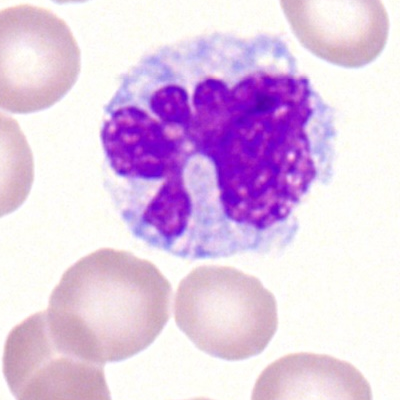
The cell shown is a monocyte.